40× objective, oil immersion · MGG-stained · bone marrow smear:
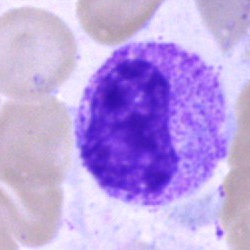

Q: What type of cell is this?
A: A metamyelocyte.